Bone marrow aspirate smear
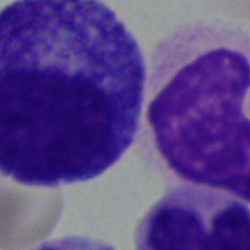 Specimen: bone marrow smear.
Cell type: progranulocyte.